Bone marrow smear.
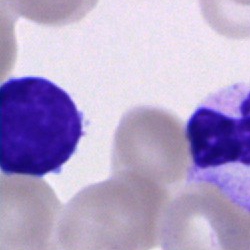Cell — lymphocyte.